Bone marrow smear; brightfield, 40× oil-immersion objective
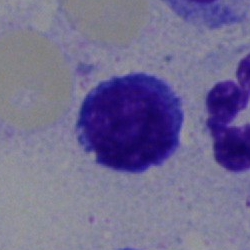A lymphocyte.